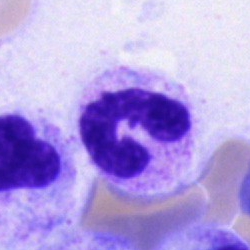 Showing a band-form neutrophil.